May-Grünwald-Giemsa stain · cropped around one cell · bone marrow aspirate smear:
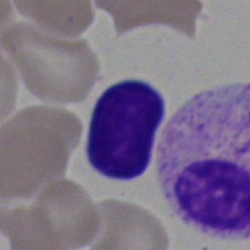{"cell_type": "artifact"}